Peripheral blood film; M8 digital microscope (Precipoint), 100× oil immersion; Romanowsky stain: 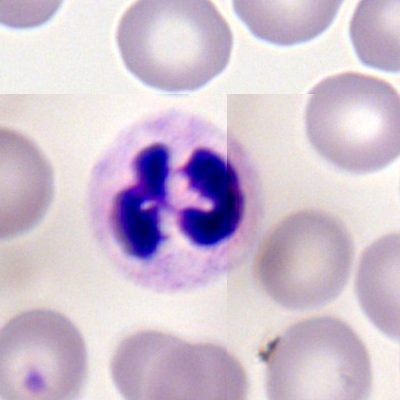Classification = segmented neutrophil.